Cropped around one cell; bone marrow aspirate smear; May-Grünwald-Giemsa stain:
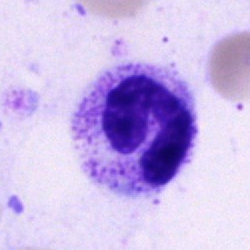 {"cell_type": "band-form neutrophil"}